Peripheral blood smear — 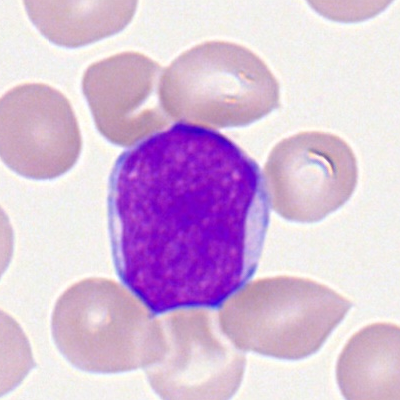

The cell is myeloid blast.